Bone marrow smear: 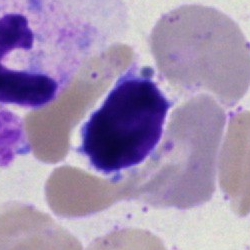 Specimen: bone marrow aspirate smear.
Cell type: artefact.